250×250; single-cell crop; bone marrow smear — 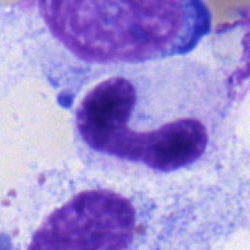

Specimen: bone marrow aspirate smear.
Cell: band-form neutrophil.
Lineage: myeloid.